250×250 px · bone marrow aspirate smear.
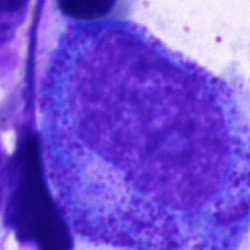Promyelocyte.